Bone marrow aspirate smear: 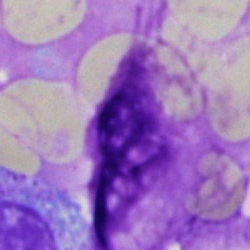 The cell shown is an artefact.